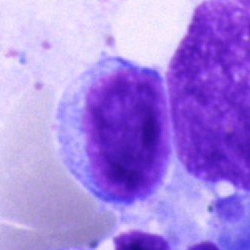 Impression — lymphocyte.